Bone marrow smear; single-cell crop.
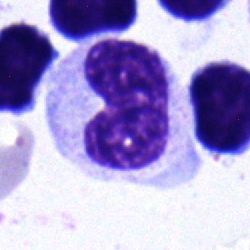 Q: What cell is this?
A: A metamyelocyte.